Bone marrow smear: 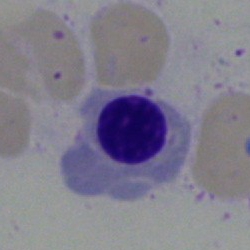Nucleated red cell.